Bone marrow aspirate smear — 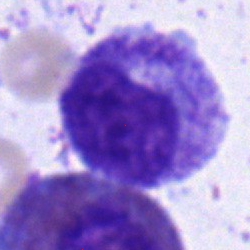Classification = myelocyte.